Field centered on one cell; peripheral blood smear:
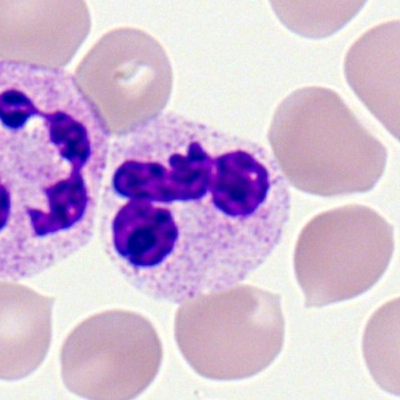The cell type is segmented neutrophil.